Bone marrow aspirate smear. May-Grünwald-Giemsa stain. Image size 250×250 — 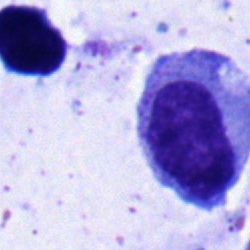Classification = myelocyte.